Peripheral blood film: 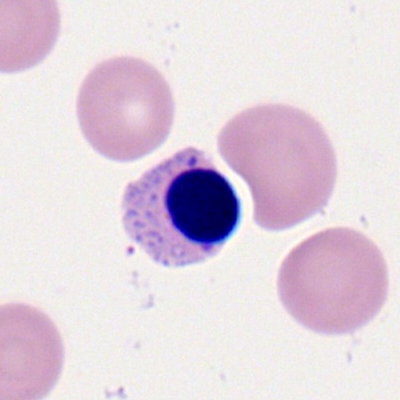 Showing a normoblast.